250 by 250 pixels. Brightfield microscopy, 40× oil immersion. Bone marrow smear.
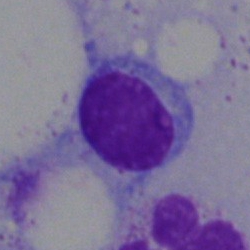
Q: Identify the cell.
A: A lymphocyte.